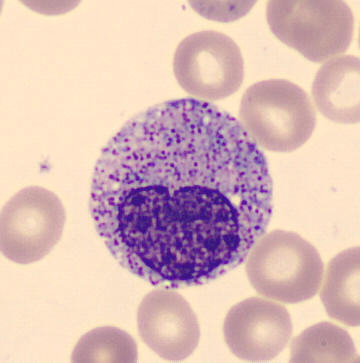 Identified as a myelocyte. Preparation: Peripheral blood smear. Single-cell crop.